MGG-stained · bone marrow aspirate smear.
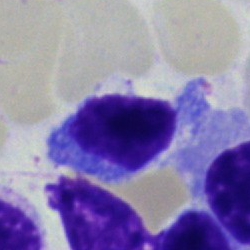Impression → lymphocyte.